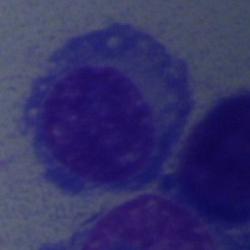Bone marrow aspirate smear, cell at the center — plasma cell.